Bone marrow aspirate smear:
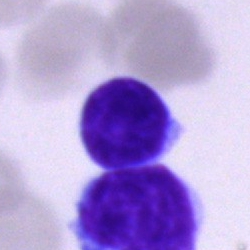
Cell: lymphocyte.